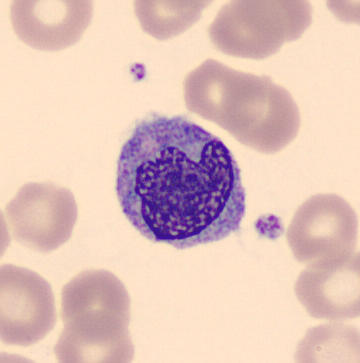
Identified as a monocyte.

Peripheral blood film.